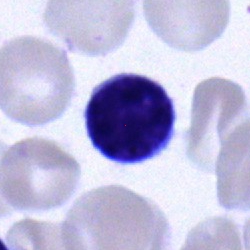 Cell = lymphocyte.